Cropped around one cell. Bone marrow smear — 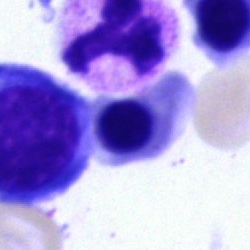Erythroblast.